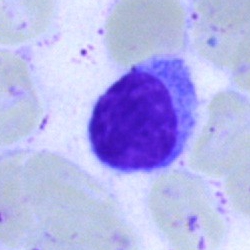

Morphology → lymphocyte.